Bone marrow smear. Image size 250×250: 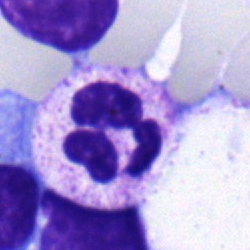

Morphological class — segmented neutrophil.